Bone marrow aspirate smear; image size 250×250: 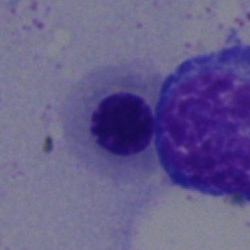 Morphological class: erythroblast.